Bone marrow smear: 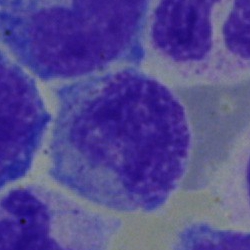
This is a monocyte.